Bone marrow aspirate smear — 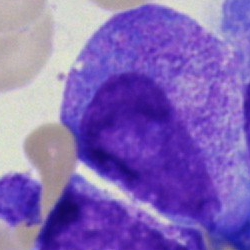 Progranulocyte.